40× objective, oil immersion. Bone marrow aspirate smear. May-Grünwald-Giemsa/Pappenheim stain:
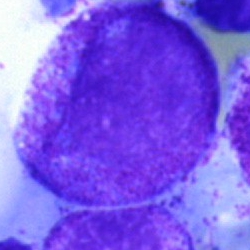
Specimen: bone marrow aspirate smear.
Cell type: promyelocyte.